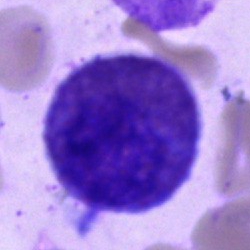
{"cell_type": "eosinophil"}